Cell of interest centered in the field; bone marrow aspirate smear:
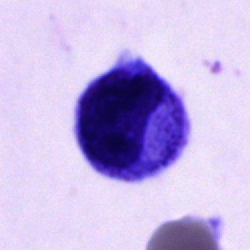
Unidentifiable cell.